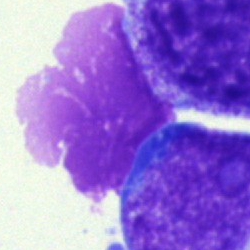Q: What is shown here?
A: It is an artefact.